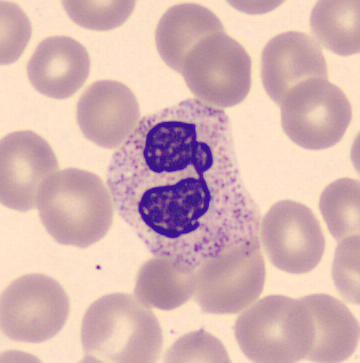Polymorphonuclear neutrophil.